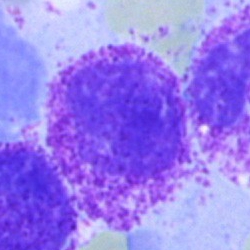 Q: Which cell type is shown here?
A: This is a myelocyte.